Bone marrow aspirate smear · image size 250×250
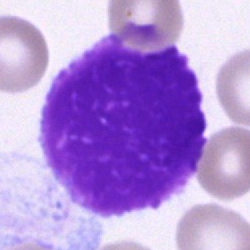Specimen: bone marrow smear.
Cell: artefact.